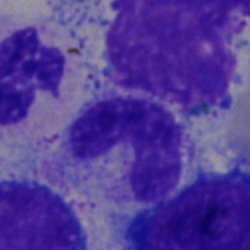 The cell shown is a neutrophil (band).